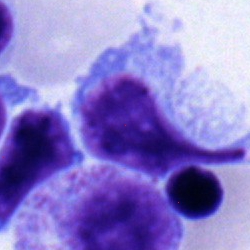

Classification = lymphocyte.